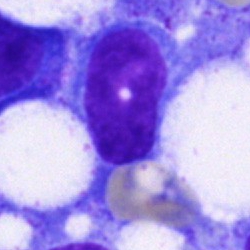Impression — blast cell.